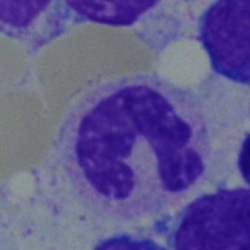 Q: What is shown here?
A: A polymorphonuclear neutrophil.